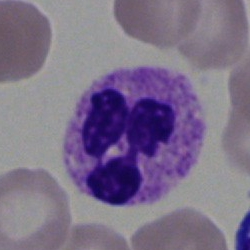Impression → segmented neutrophil.